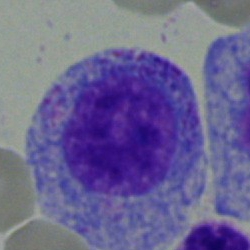 Cell — progranulocyte.